Single-cell crop · bone marrow aspirate smear — 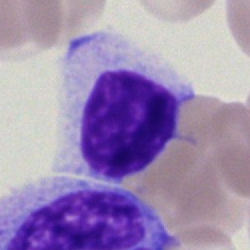The cell shown is a lymphocyte.